Peripheral blood film:
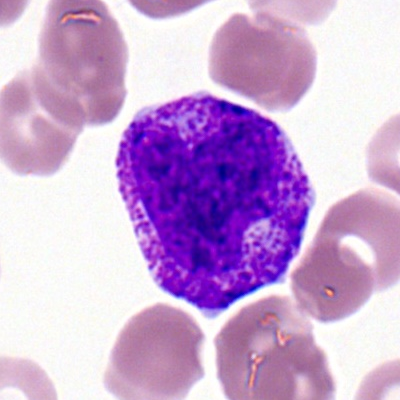

Morphological class: segmented neutrophil.